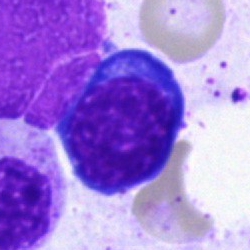 Cell at the center identified as a normoblast.